Bone marrow smear:
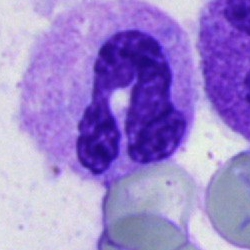
Cell at the center identified as a polymorphonuclear neutrophil.